Bone marrow aspirate smear; field centered on one cell; 250×250
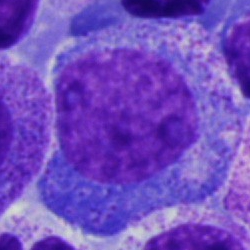 Morphology → promyelocyte.